Bone marrow smear:
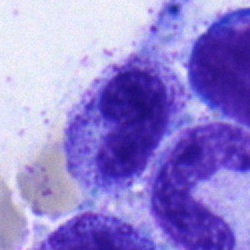 Showing a stab cell.